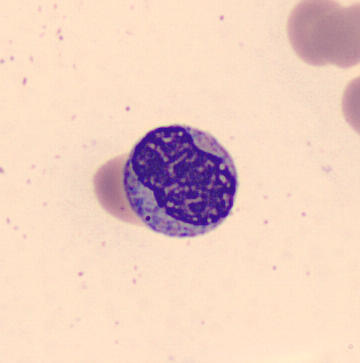

Acquisition: Peripheral blood smear. Automated cell imaging (CellaVision DM96). Cropped around one cell.

Showing a myelocyte.